250×250 px. Bone marrow smear:
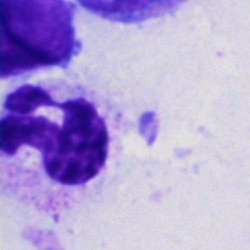The morphological class is neutrophil (segmented).